Bone marrow smear.
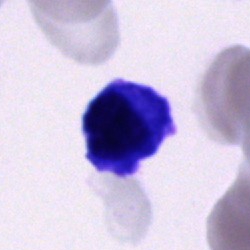This is an unidentifiable cell.